Bone marrow smear
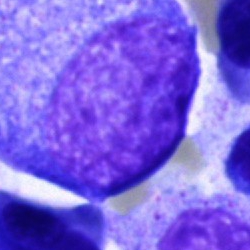
Morphological class — promyelocyte.